Bone marrow smear; 250×250 px: 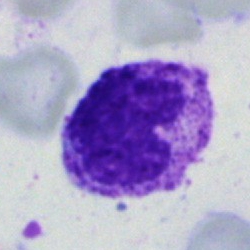

{"cell_type": "metamyelocyte"}